Brightfield, 40× oil-immersion objective · single-cell crop · bone marrow aspirate smear.
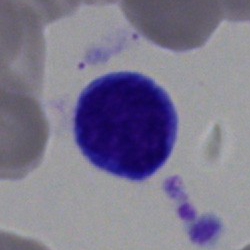The classification is lymphocyte.